Bone marrow smear.
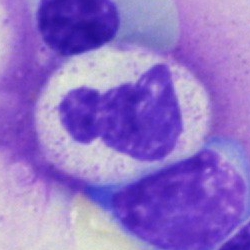 The cell shown is a neutrophil (segmented).